Bone marrow smear · 40× objective, oil immersion
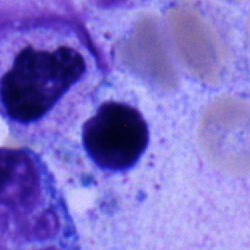

Q: Which cell type is shown here?
A: This is a lymphocyte.